Bone marrow aspirate smear.
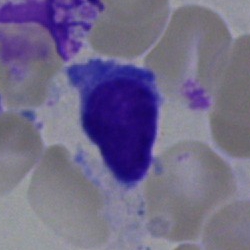
Cell: lymphocyte.